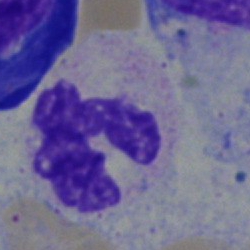Cell: polymorphonuclear neutrophil.